250 by 250 pixels; bone marrow smear: 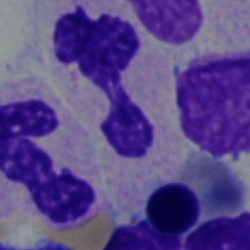
{"cell_type": "segmented neutrophil"}